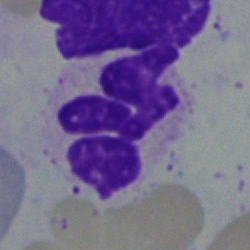 Morphology consistent with a segmented neutrophil.